Bone marrow smear; May-Grünwald-Giemsa/Pappenheim stain:
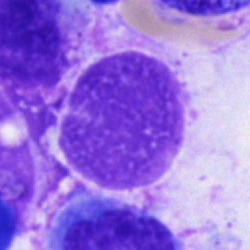
Specimen: bone marrow aspirate smear.
Cell: artefact.